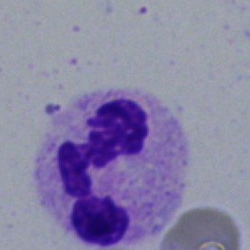 Bone marrow smear showing a neutrophil (segmented).